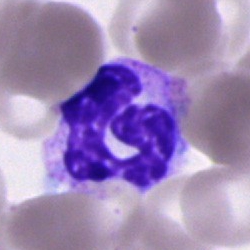The cell shown is a polymorphonuclear neutrophil.